400×400; Romanowsky-type stain; peripheral blood film
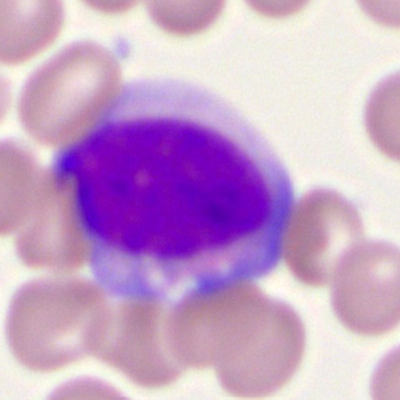 Cell at the center identified as a myeloid blast.